May-Grünwald-Giemsa/Pappenheim stain · 40× oil immersion · bone marrow aspirate smear: 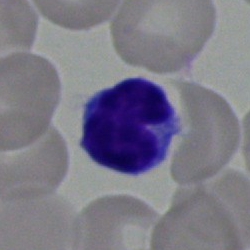 Q: What cell is this?
A: This is a lymphocyte.